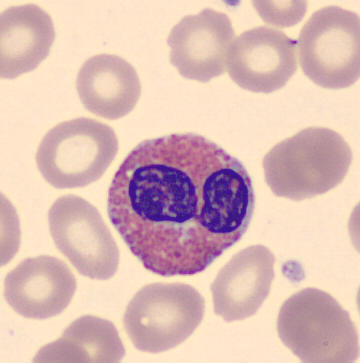Specimen: peripheral blood film.
Cell: eosinophilic granulocyte.
Lineage: myeloid.